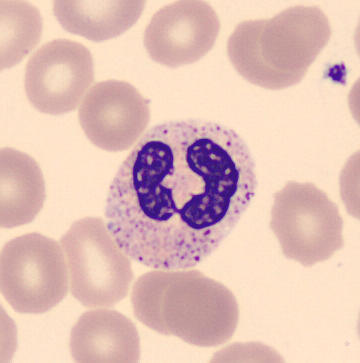 Specimen: peripheral blood film.
Morphological class: segmented neutrophil.
Lineage: myeloid.
Acquisition: CellaVision DM96.